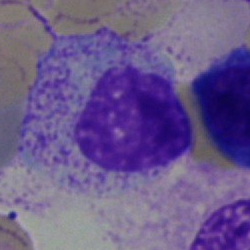 Q: Identify the cell.
A: This is a myelocyte.